Peripheral blood smear; imaged on a CellaVision DM96 analyser
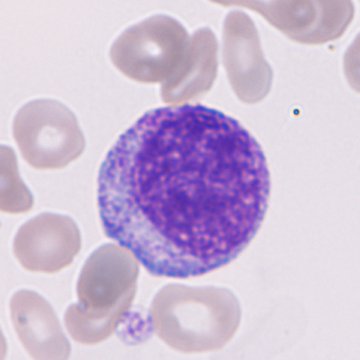

The cell type is immature granulocyte.